Bone marrow aspirate smear
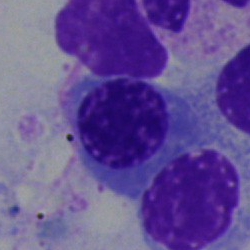 Q: What cell is this?
A: A nucleated red blood cell.